Bone marrow aspirate smear. Brightfield microscopy, 40× oil immersion: 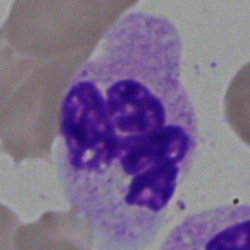

The cell shown is a neutrophil (segmented).